Bone marrow smear:
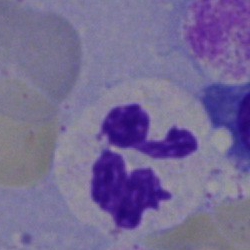The morphological class is neutrophil (segmented).